Peripheral blood film · 400×400:
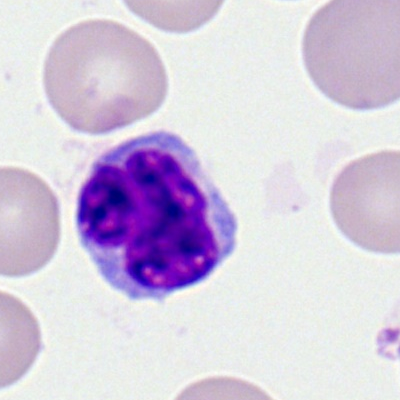Specimen: peripheral blood film.
Morphological class: typical lymphocyte.
Lineage: lymphoid.